May-Grünwald-Giemsa stain · bone marrow aspirate smear: 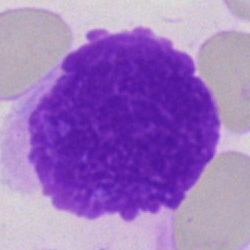Specimen: bone marrow smear.
Cell type: artifact.